Peripheral blood smear
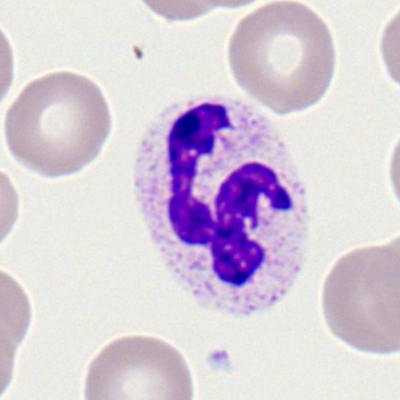The cell shown is a neutrophil (segmented).